Cropped around one cell. Bone marrow aspirate smear — 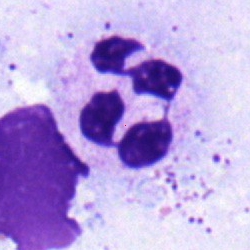

Morphological class — polymorphonuclear neutrophil.